Peripheral blood smear — 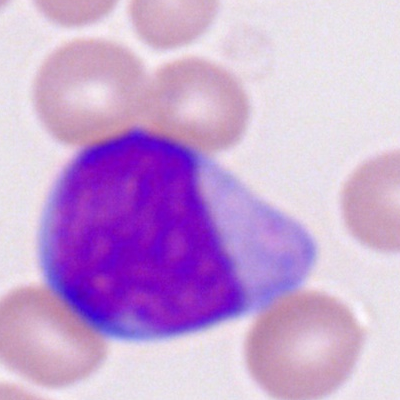

Impression — myeloblast.